Bone marrow smear: 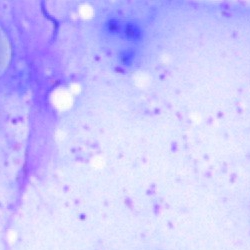
The cell type is artifact.